Bone marrow smear. May-Grünwald-Giemsa/Pappenheim stain.
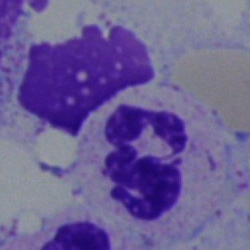 Morphology — neutrophil (segmented).